Bone marrow smear
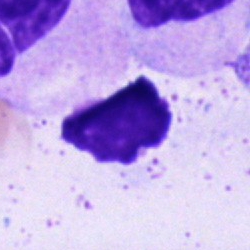

Morphology — artifact.